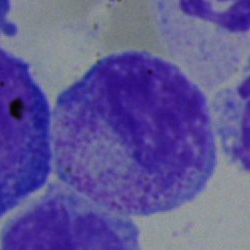

Cell — myelocyte.